Bone marrow aspirate smear: 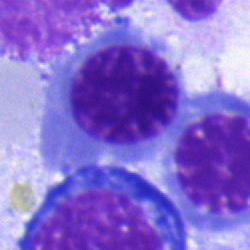

Classification: nucleated red cell.